Bone marrow aspirate smear — 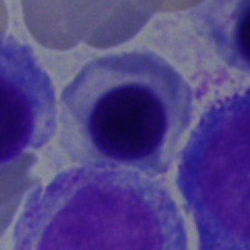 Morphology consistent with an erythroblast.